Field centered on one cell; bone marrow smear — 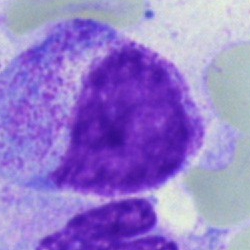Classification — myelocyte.